Bone marrow aspirate smear
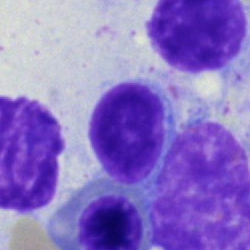 Impression — lymphocyte.